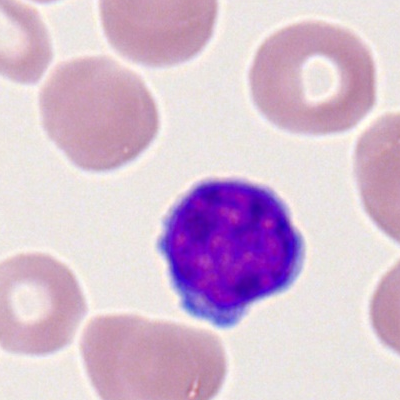

{"cell_type": "lymphocyte", "lineage": "lymphoid"}